250×250 px; 40× oil immersion; bone marrow smear:
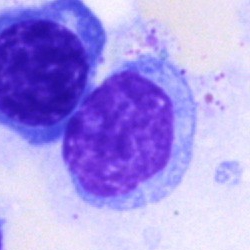

Q: What cell is this?
A: Lymphocyte.